Bone marrow smear · 250 by 250 pixels.
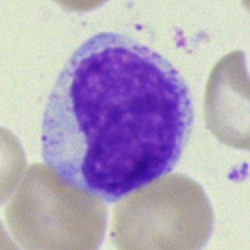

Cell — myelocyte.